Bone marrow smear.
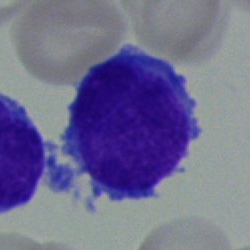

{"cell_type": "blast"}